Cell of interest centered in the field; bone marrow smear
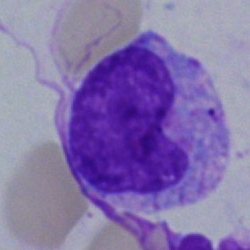 Q: What type of cell is this?
A: This is a metamyelocyte.